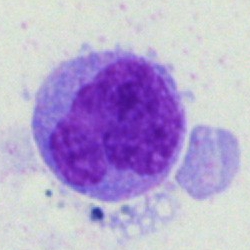

Cell at the center identified as a monocyte.